40× objective, oil immersion; bone marrow smear; 250×250
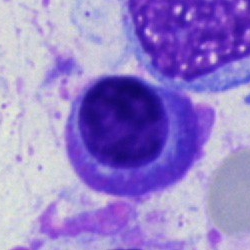 Q: Identify the cell.
A: Plasma cell.